Bone marrow aspirate smear: 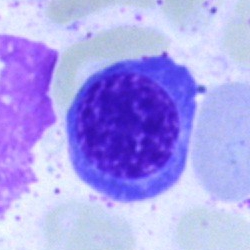Nucleated red blood cell.